Bone marrow smear · cell of interest centered in the field · 40× oil immersion: 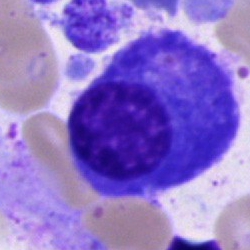Morphology consistent with a plasmacyte.